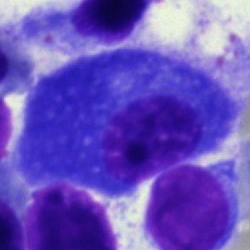Plasma cell.